Bone marrow aspirate smear; image size 250×250: 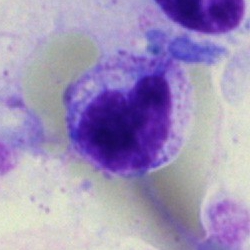 Q: What is shown here?
A: It is an artefact.